Bone marrow smear
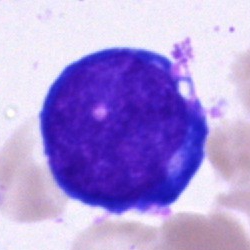 Q: Which cell type is shown here?
A: A proerythroblast.